Bone marrow aspirate smear
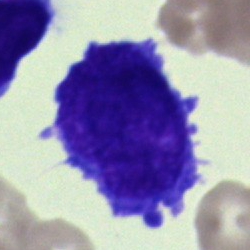
Q: What is shown here?
A: Promyelocyte.